40× objective, oil immersion · bone marrow smear · May-Grünwald-Giemsa stain — 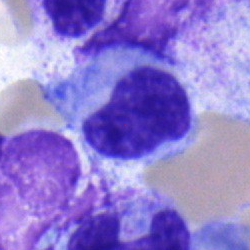The cell type is metamyelocyte.